Single-cell crop · 40× oil immersion · bone marrow smear
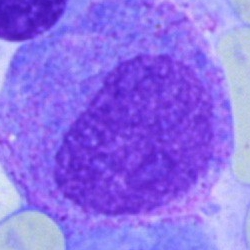 Morphology consistent with a myelocyte.